Bone marrow smear.
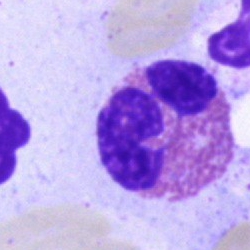Cell — eosinophil.